40× objective, oil immersion · bone marrow aspirate smear:
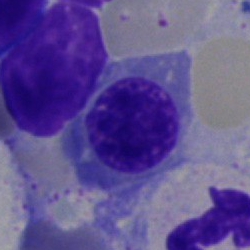 Cell type — erythroblast.